Bone marrow aspirate smear — 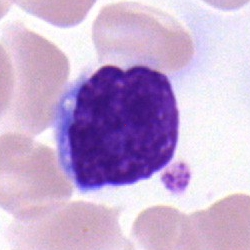

The cell shown is a lymphocyte.